Bone marrow aspirate smear:
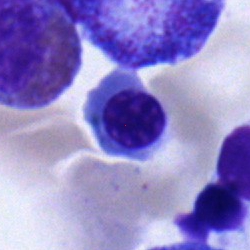
Normoblast.